Bone marrow smear; Pappenheim-stained
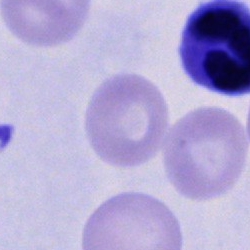

Unidentifiable cell.